250×250 px · bone marrow aspirate smear
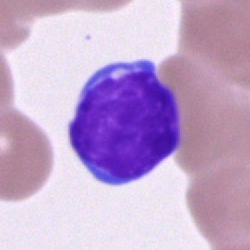

{"cell_type": "lymphocyte", "lineage": "lymphoid"}